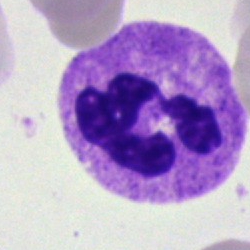

Bone marrow smear showing a segmented neutrophil.